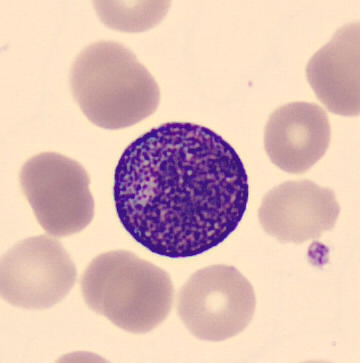 Specimen: peripheral blood smear.
Cell type: progranulocyte.